250×250 · 40× objective, oil immersion · bone marrow smear: 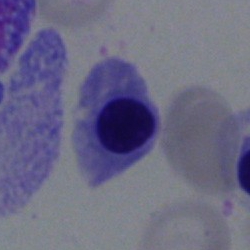
Nucleated red blood cell.